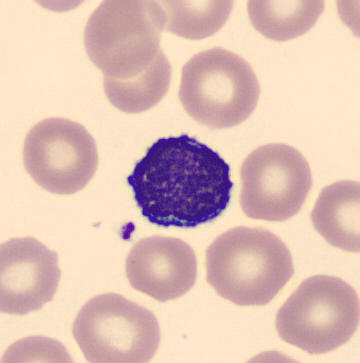
Impression — lymphocyte.
Peripheral blood film · cell of interest centered in the field.